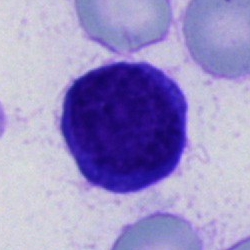Single-cell crop from a bone marrow smear: unidentifiable cell.